Bone marrow aspirate smear
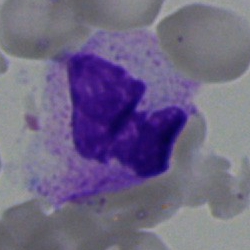
The cell shown is a polymorphonuclear neutrophil.